May-Grünwald-Giemsa/Pappenheim stain. Bone marrow smear: 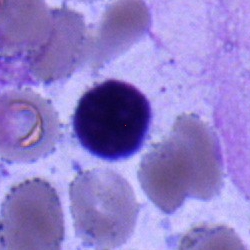
{"cell_type": "lymphocyte"}